Peripheral blood smear.
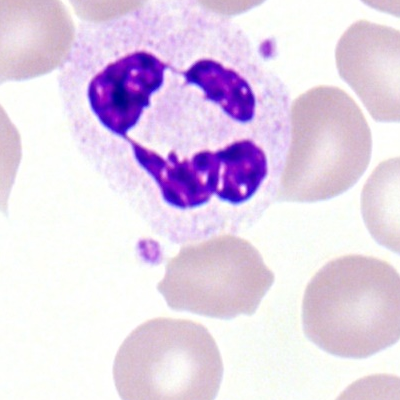

Cell: segmented neutrophil.